Bone marrow aspirate smear. May-Grünwald-Giemsa/Pappenheim stain:
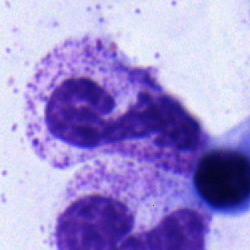
Cell at the center identified as a polymorphonuclear neutrophil.